Peripheral blood film; MGG stain — 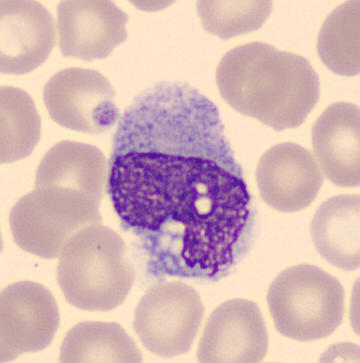 This is a monocyte.